Bone marrow smear
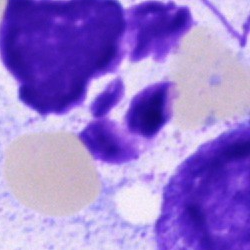
Q: What cell is this?
A: Polymorphonuclear neutrophil.